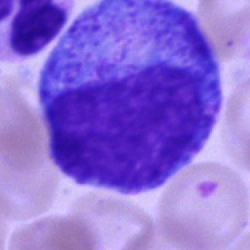

Classification = progranulocyte.